Bone marrow aspirate smear. MGG-stained.
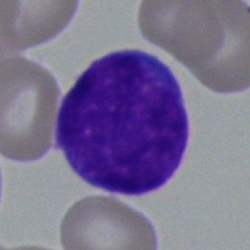
Morphological class: blast.